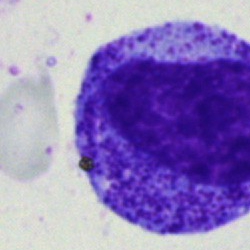Single-cell crop from a bone marrow smear: promyelocyte.